Cell of interest centered in the field. Peripheral blood smear
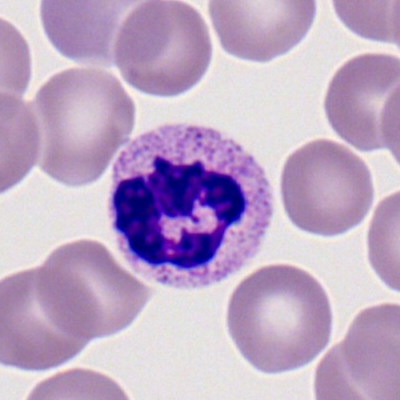

Impression — segmented neutrophil.